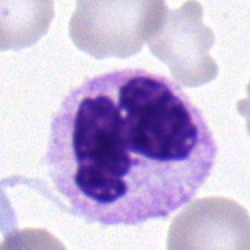
Bone marrow aspirate smear, cell at the center — segmented neutrophil.